250×250 px · bone marrow aspirate smear:
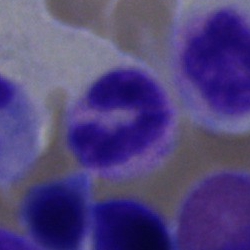
{"cell_type": "neutrophil (segmented)", "lineage": "myeloid"}